Bone marrow smear; 250×250 px: 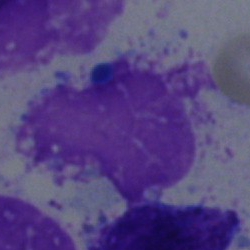Cell at the center identified as an artifact.